Bone marrow aspirate smear
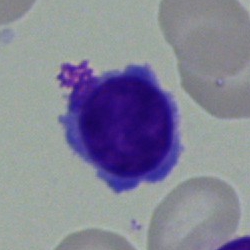Q: What is the morphological classification of this cell?
A: This is a lymphocyte.